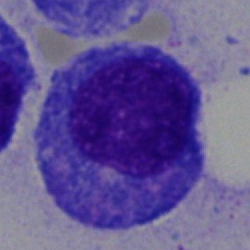 Classification = promyelocyte.